Bone marrow smear: 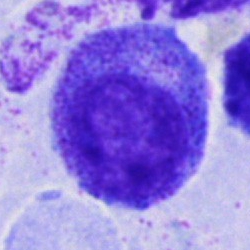 Specimen: bone marrow smear.
Cell type: promyelocyte.
Lineage: myeloid.